Field centered on one cell; 250×250; bone marrow smear.
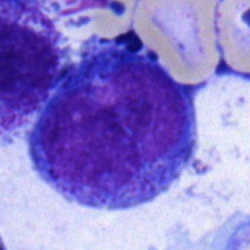

Q: Identify the cell.
A: This is a progranulocyte.